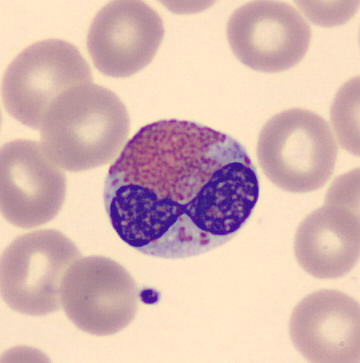
Cell = eosinophil.